Bone marrow aspirate smear — 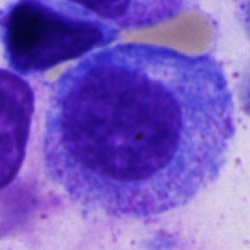
Specimen: bone marrow aspirate smear.
Morphological class: promyelocyte.
Lineage: myeloid.